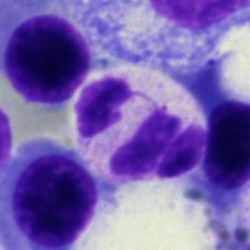 Impression — neutrophil (segmented).